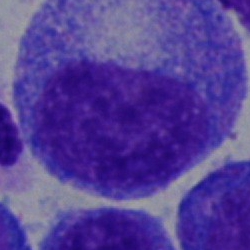Morphology — progranulocyte.